Bone marrow smear:
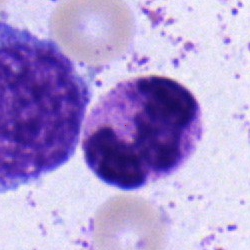 Specimen: bone marrow aspirate smear.
Cell: neutrophil (segmented).
Lineage: myeloid.